Bone marrow aspirate smear:
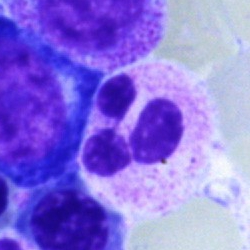Specimen: bone marrow smear.
Morphological class: neutrophil (segmented).